Bone marrow aspirate smear.
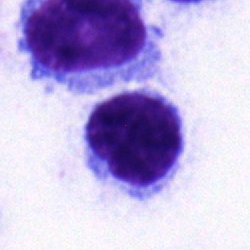

Showing a lymphocyte.